Bone marrow aspirate smear — 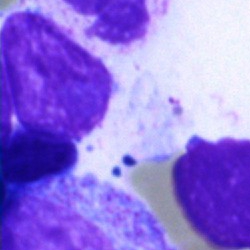Specimen: bone marrow aspirate smear.
Morphological class: artefact.